May-Grünwald-Giemsa/Pappenheim stain · bone marrow aspirate smear
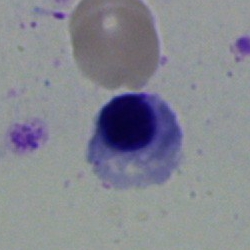

A normoblast.